Cropped around one cell; 250 by 250 pixels; bone marrow smear: 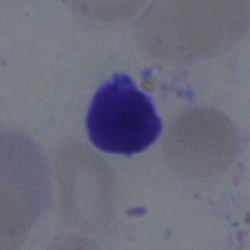
Cell type = lymphocyte.